Bone marrow smear · May-Grünwald-Giemsa stain: 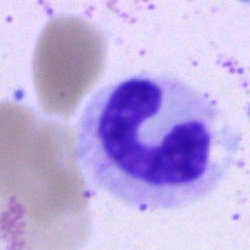This is a stab cell.